250×250; 40× oil immersion; bone marrow aspirate smear.
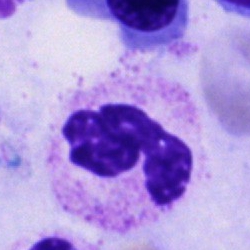Morphological class = polymorphonuclear neutrophil.